Bone marrow aspirate smear — 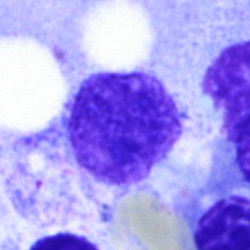 Cell type — artifact.